250×250. Bone marrow smear.
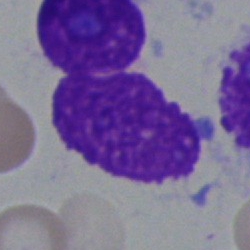Artifact.